Bone marrow smear.
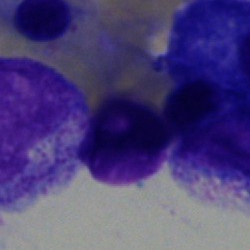

{"cell_type": "artifact"}